Bone marrow aspirate smear.
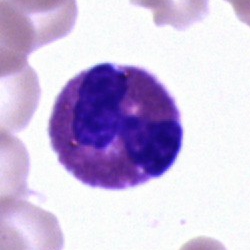

Cell type = eosinophil.